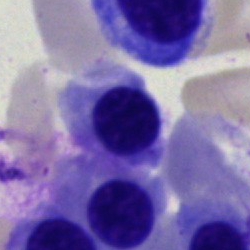Morphological class: erythroblast.